Brightfield microscopy, 40× oil immersion. Bone marrow aspirate smear — 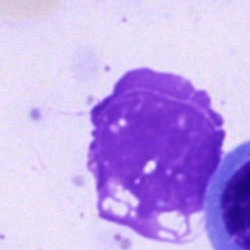
The cell type is artifact.